Bone marrow smear: 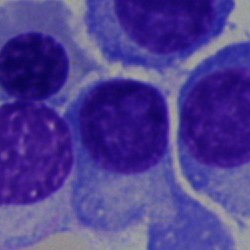

Q: What is shown here?
A: This is a plasma cell.